Bone marrow aspirate smear · brightfield microscopy, 40× oil immersion — 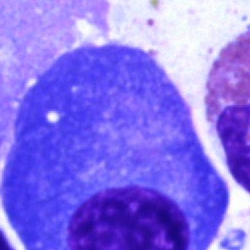

Cell: plasmacyte.